250×250 px; bone marrow smear: 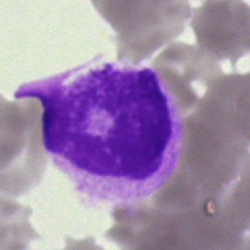Q: What is shown here?
A: An artifact.